Bone marrow smear
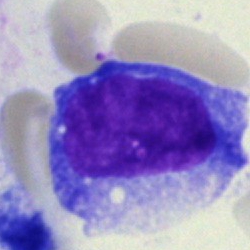
Morphology consistent with a blast.